Bone marrow aspirate smear — 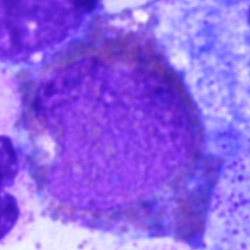{"cell_type": "artifact"}